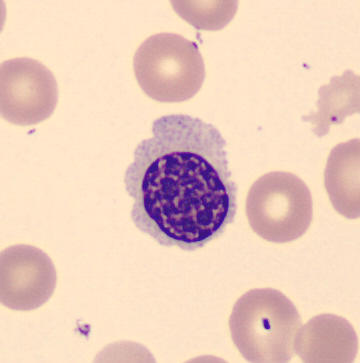{"cell_type": "nucleated red cell", "lineage": "erythroid"}